Peripheral blood film — 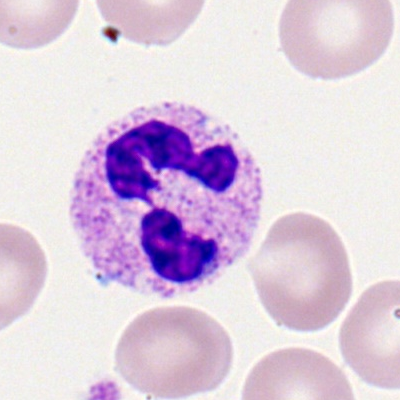

{"cell_type": "segmented neutrophil", "lineage": "myeloid"}